40× oil immersion · image size 250×250 · bone marrow smear — 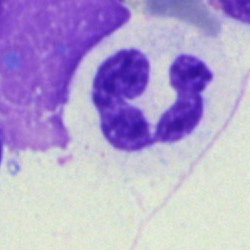

Specimen: bone marrow smear.
Cell type: polymorphonuclear neutrophil.
Lineage: myeloid.